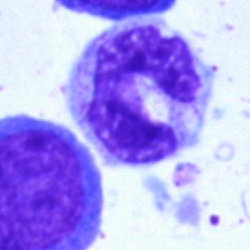 Classification — monocyte.